Bone marrow aspirate smear
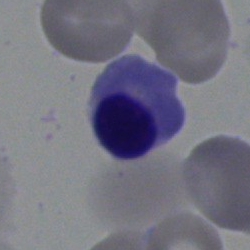
The cell shown is a normoblast.